Bone marrow aspirate smear; May-Grünwald-Giemsa stain:
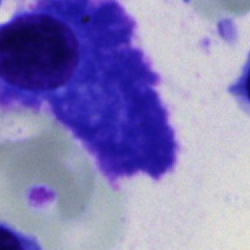
A plasmacyte.